Bone marrow smear — 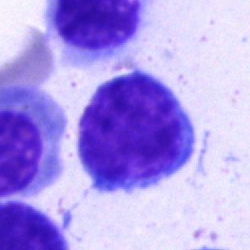Q: Which cell type is shown here?
A: A lymphocyte.